Cropped around one cell · peripheral blood smear: 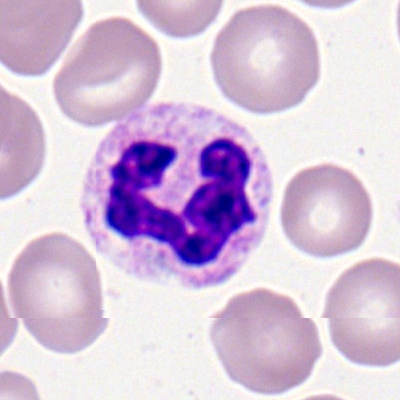 Showing a segmented neutrophil.